Bone marrow smear · MGG-stained · image size 250×250:
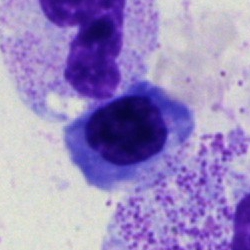

Nucleated red blood cell.